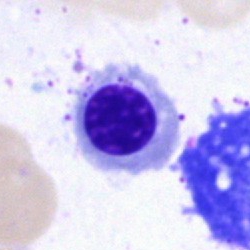

Cell type: nucleated red blood cell.